Bone marrow aspirate smear:
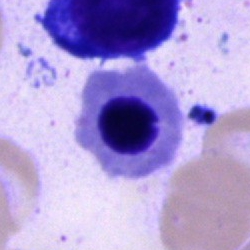

Specimen: bone marrow smear.
Morphological class: nucleated red cell.